Bone marrow aspirate smear; 250×250 px:
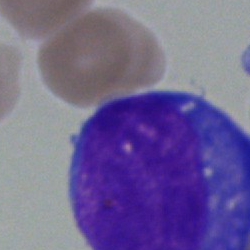

Q: What type of cell is this?
A: This is a blast cell.